Bone marrow smear — 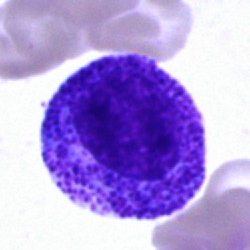

This is a progranulocyte.